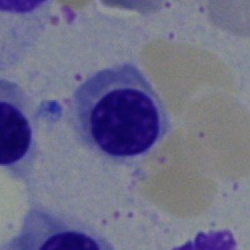

A nucleated red blood cell on a bone marrow smear.